Peripheral blood film. Cropped around one cell.
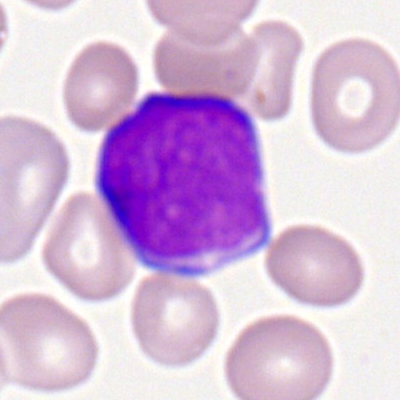Showing a myeloid blast.